Bone marrow smear · cell of interest centered in the field · brightfield, 40× oil-immersion objective
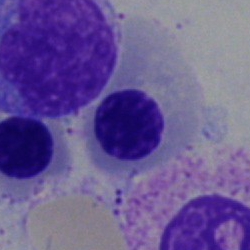 {"cell_type": "nucleated red blood cell"}